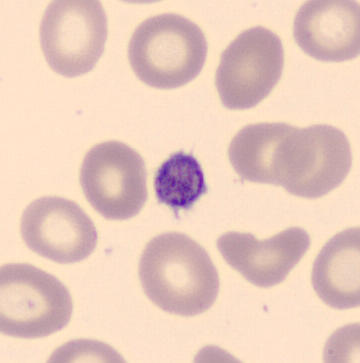
Identified as a thrombocyte. Image: Image size 360×363; peripheral blood smear.